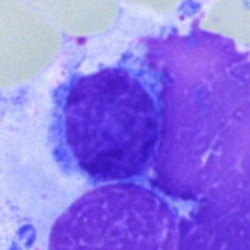

The cell is lymphocyte.